Bone marrow aspirate smear · May-Grünwald-Giemsa/Pappenheim stain: 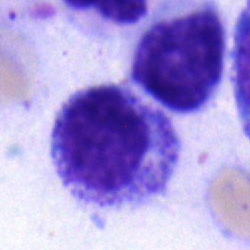 Impression — metamyelocyte.